Bone marrow aspirate smear · MGG-stained
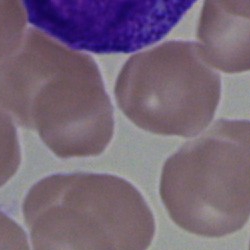 Specimen: bone marrow aspirate smear.
Cell: artifact.